Bone marrow aspirate smear.
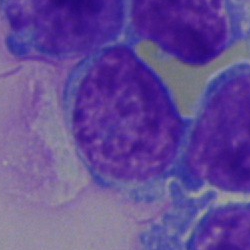 Specimen: bone marrow aspirate smear.
Cell: lymphocyte.
Lineage: lymphoid.